Peripheral blood smear:
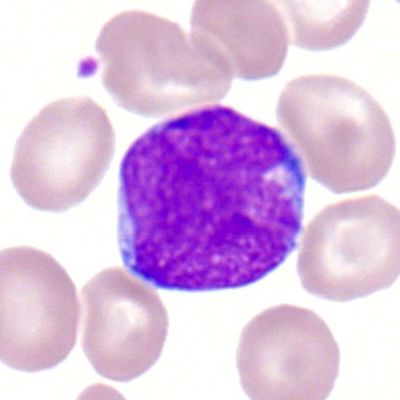
Q: Identify the cell.
A: It is a myeloid blast.